Bone marrow smear: 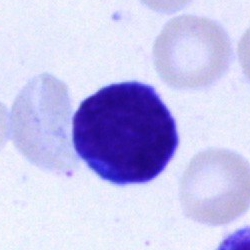
Q: What is shown here?
A: A lymphocyte.